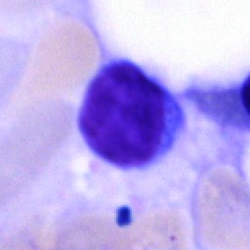

Bone marrow smear showing a lymphocyte.